Bone marrow aspirate smear — 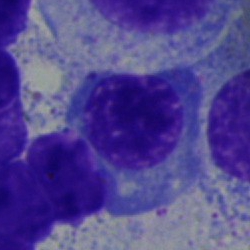

Specimen: bone marrow aspirate smear.
Classification: nucleated red blood cell.
Lineage: erythroid.